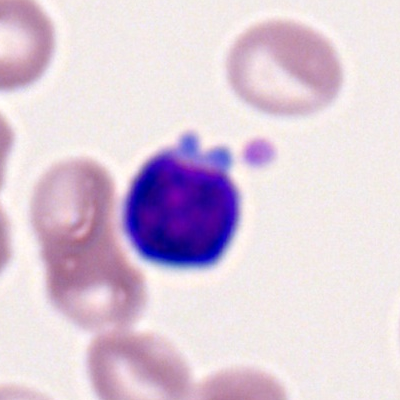

Q: Which cell type is shown here?
A: Typical lymphocyte.